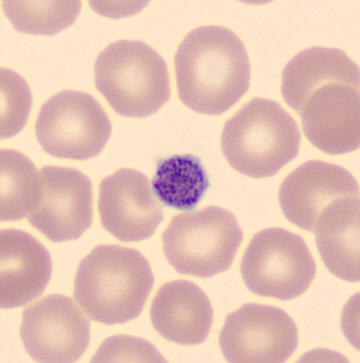

Specimen: peripheral blood smear.
Cell type: platelet.